Bone marrow smear:
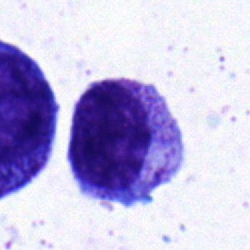
Morphological class: myelocyte.